Bone marrow smear.
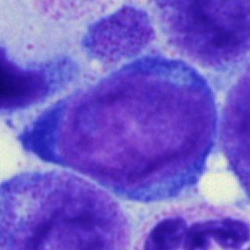 This is a pronormoblast.